Cropped around one cell; bone marrow smear
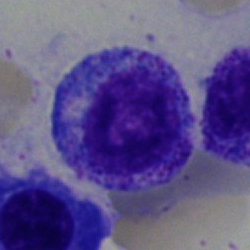

Specimen: bone marrow smear.
Cell type: progranulocyte.